Peripheral blood smear.
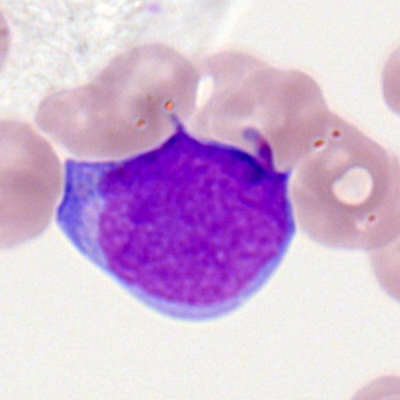 Classification: myeloid blast.